Bone marrow smear · cropped around one cell · May-Grünwald-Giemsa/Pappenheim stain — 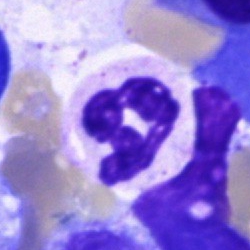
Impression — neutrophil (segmented).